Bone marrow aspirate smear; cropped around one cell — 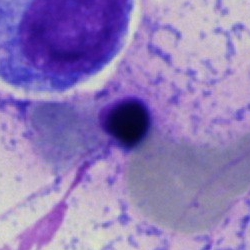The cell shown is an artefact.